Bone marrow aspirate smear.
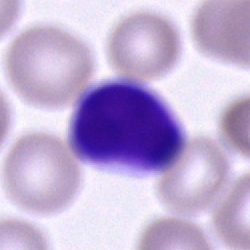 Morphology consistent with an unidentifiable cell.